Image size 250×250; bone marrow aspirate smear; cropped around one cell: 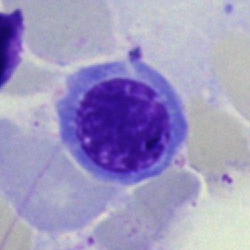Specimen: bone marrow smear.
Classification: erythroblast.